40× oil immersion. Bone marrow aspirate smear — 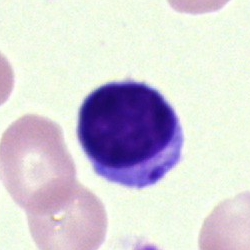The cell shown is a lymphocyte.